Bone marrow aspirate smear — 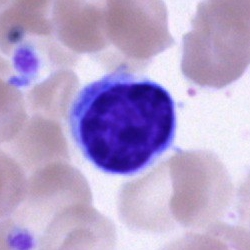

Q: What is shown here?
A: Lymphocyte.